Brightfield microscopy, 40× oil immersion; bone marrow smear:
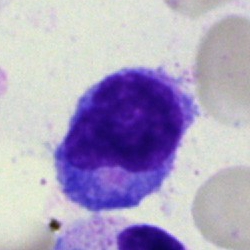
Morphological class — monocyte.